100× objective, oil immersion; peripheral blood film: 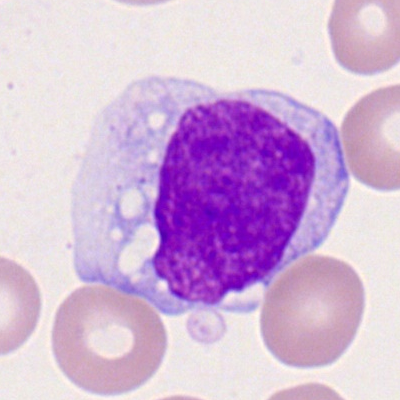

Cell type — monocyte.